Cell of interest centered in the field; bone marrow smear; brightfield, 40× oil-immersion objective
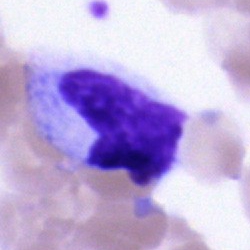
An unidentifiable cell.